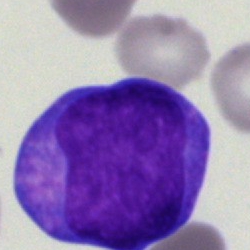
{"cell_type": "blast"}